Bone marrow smear · MGG-stained · field centered on one cell — 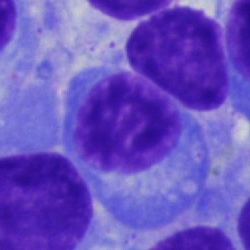
Impression → plasma cell.